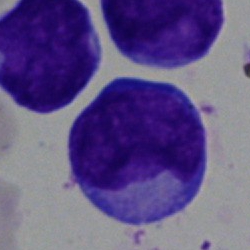

Morphology — blast cell.